Brightfield microscopy, 40× oil immersion; single-cell crop; bone marrow smear
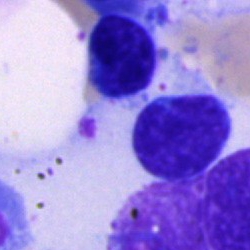

The morphological class is lymphocyte.